Bone marrow smear
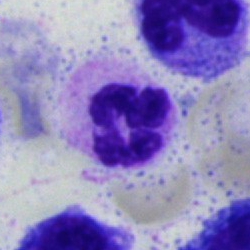
Q: Identify the cell.
A: It is a neutrophil (segmented).